Bone marrow aspirate smear; 250 by 250 pixels: 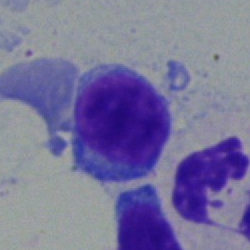
Q: What is shown here?
A: This is a lymphocyte.